Bone marrow smear:
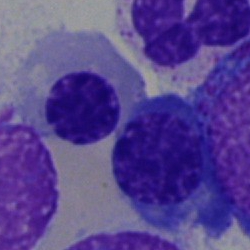Specimen: bone marrow smear.
Cell: normoblast.
Lineage: erythroid.